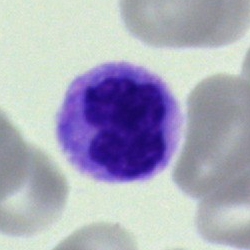 Bone marrow smear showing a monocyte.